250 by 250 pixels. Bone marrow smear: 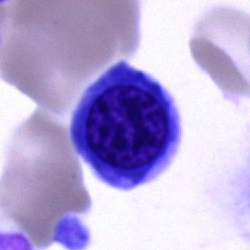{"cell_type": "blast"}